250 by 250 pixels. Bone marrow aspirate smear. Single-cell crop:
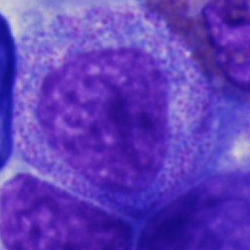This is a promyelocyte.